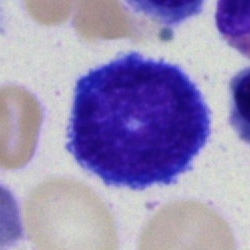

Cell type = erythroblast.